Pappenheim-stained · field centered on one cell · bone marrow aspirate smear: 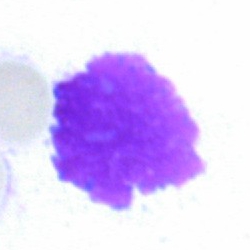Classification — artefact.